40× objective, oil immersion. Bone marrow aspirate smear.
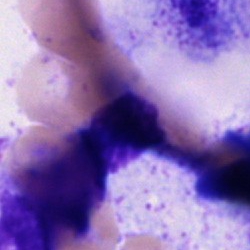
The cell type is artifact.